Bone marrow aspirate smear.
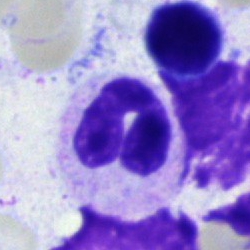

Morphology consistent with a stab cell.